250×250 px · bone marrow aspirate smear:
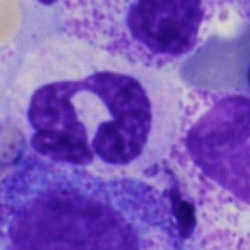 Morphology → segmented neutrophil.